Bone marrow smear. Cell of interest centered in the field — 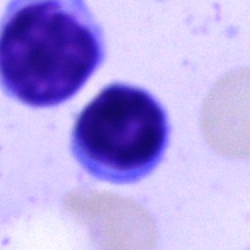 Cell = lymphocyte.